250 by 250 pixels; bone marrow smear.
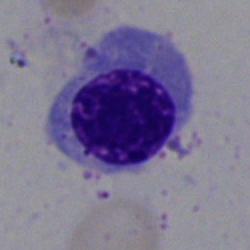

Normoblast.